Bone marrow smear:
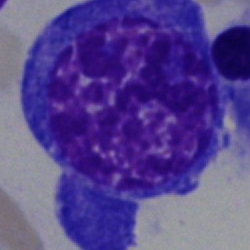 Q: Identify the cell.
A: This is a nucleated red cell.